Bone marrow smear.
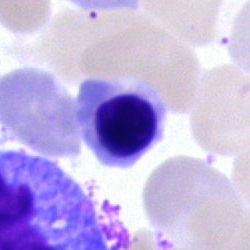
Morphology consistent with a nucleated red cell.